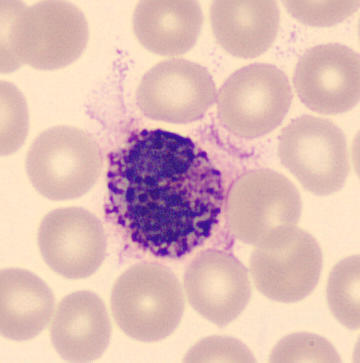
Peripheral blood film.
Showing a basophilic granulocyte.